250×250 px. Bone marrow aspirate smear.
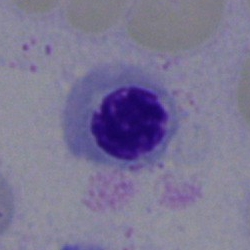

{"cell_type": "normoblast", "lineage": "erythroid"}